Cropped around one cell; bone marrow aspirate smear:
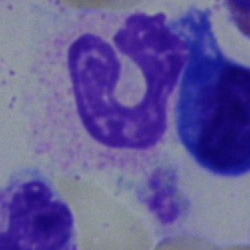Cell type = neutrophil (band).